Peripheral blood smear — 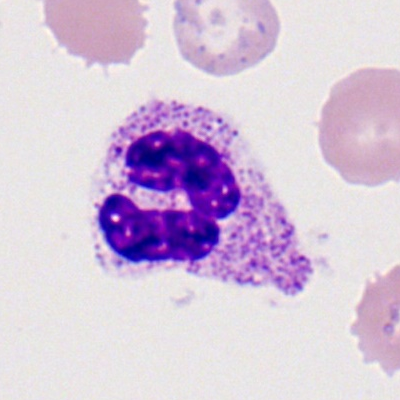
This is a segmented neutrophil.